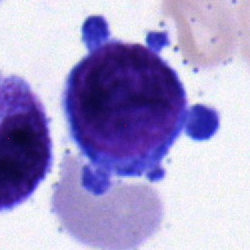 The cell shown is a monocyte.